Bone marrow smear · cropped around one cell: 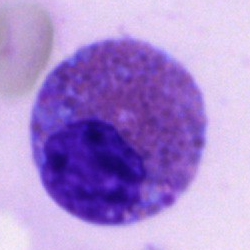 Morphological class: eosinophilic granulocyte.